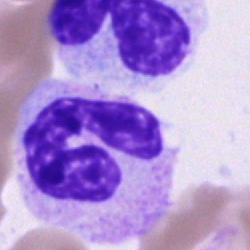
Specimen: bone marrow aspirate smear.
Cell type: segmented neutrophil.
Lineage: myeloid.